Single-cell crop · bone marrow smear · 250×250
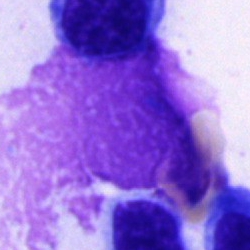
Cell type — artifact.